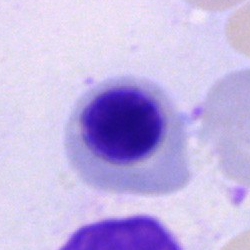Classification = normoblast.